Bone marrow smear; brightfield microscopy, 40× oil immersion — 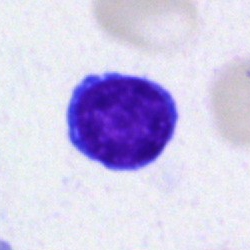Specimen: bone marrow aspirate smear.
Morphological class: lymphocyte.